Bone marrow aspirate smear.
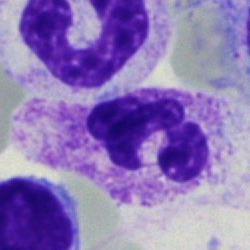
Cell — segmented neutrophil.